Bone marrow smear.
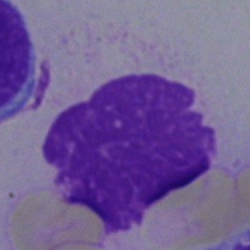

Q: What is shown here?
A: An artifact.